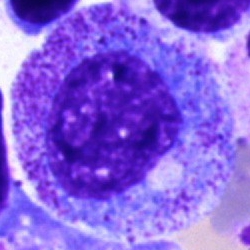{"cell_type": "progranulocyte", "lineage": "myeloid"}